Bone marrow smear: 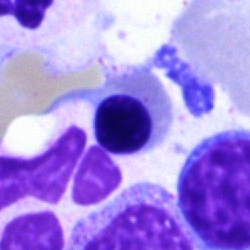

Cell at the center identified as an erythroblast.